Bone marrow aspirate smear:
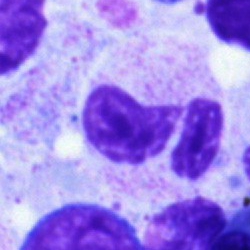 Specimen: bone marrow smear.
Classification: segmented neutrophil.